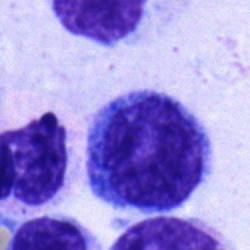 Bone marrow smear showing a monocyte.